40× objective, oil immersion · Pappenheim-stained · bone marrow smear: 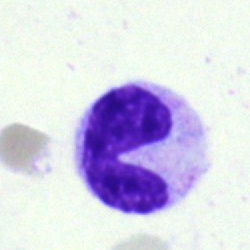
Impression — band neutrophil.